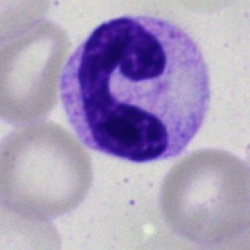

A stab cell on a bone marrow smear.